Bone marrow aspirate smear; brightfield microscopy, 40× oil immersion — 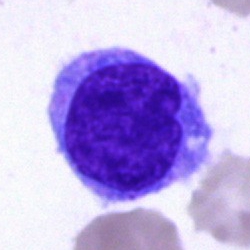Blast cell.